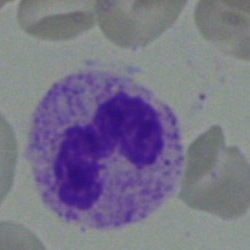 Morphology — neutrophil (segmented).